MGG-stained · bone marrow smear:
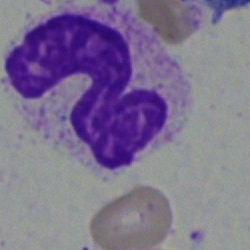
Q: Which cell type is shown here?
A: A stab cell.